Bone marrow aspirate smear. Single-cell crop:
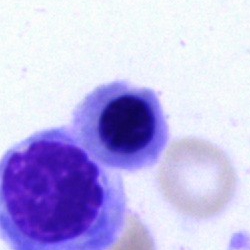

Specimen: bone marrow smear.
Classification: nucleated red cell.
Lineage: erythroid.